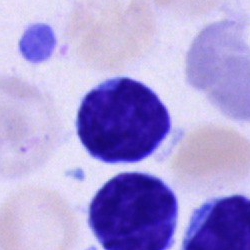Cell type — lymphocyte.